Bone marrow aspirate smear
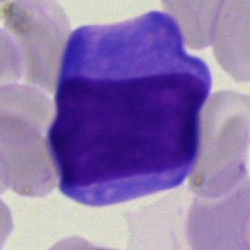
Specimen: bone marrow smear.
Cell: blast.